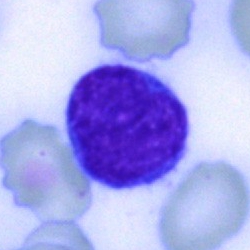

Q: What is shown here?
A: Lymphocyte.